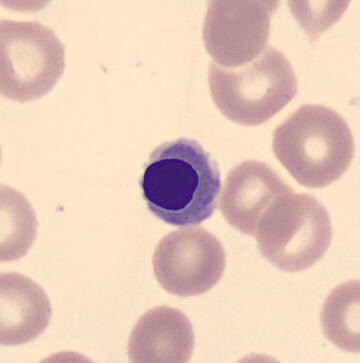

{"cell_type": "nucleated red cell", "lineage": "erythroid"} May Grünwald-Giemsa stain · peripheral blood film · automated cell imaging (CellaVision DM96).